Image size 250×250. Bone marrow smear. 40× objective, oil immersion.
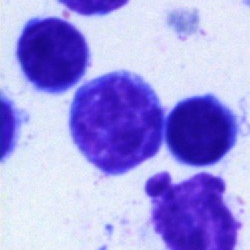
Morphological class — lymphocyte.